Bone marrow smear
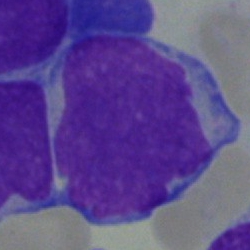 Specimen: bone marrow smear.
Cell type: blast.